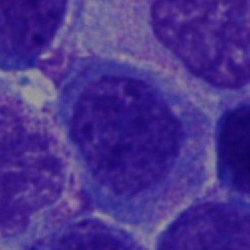

Cell type: blast.